Single-cell crop · bone marrow aspirate smear
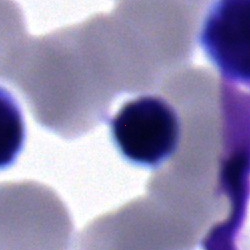Morphology consistent with a lymphocyte.